Peripheral blood smear:
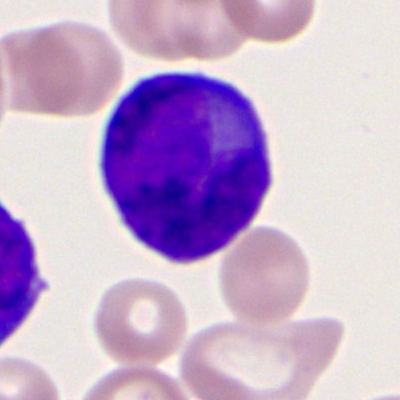Morphology — bilobed-nucleus promyelocyte.